Bone marrow aspirate smear
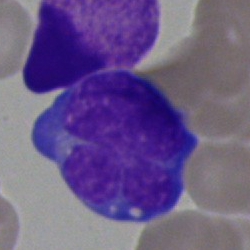

Q: What is shown here?
A: It is an unidentifiable cell.